Brightfield microscopy, 40× oil immersion; bone marrow aspirate smear; May-Grünwald-Giemsa stain.
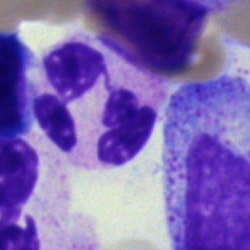

Morphological class — neutrophil (segmented).